MGG-stained. Bone marrow aspirate smear:
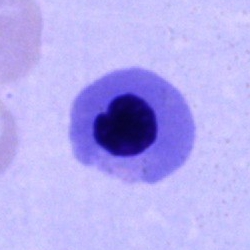
Specimen: bone marrow smear.
Cell type: nucleated red cell.
Lineage: erythroid.